Bone marrow aspirate smear · 250×250 px — 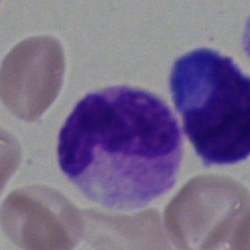
Q: Identify the cell.
A: This is a band-form neutrophil.